Bone marrow aspirate smear. 40× objective, oil immersion. 250×250 px: 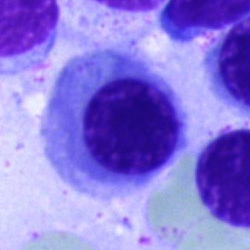Specimen: bone marrow smear.
Cell type: nucleated red cell.
Lineage: erythroid.